Bone marrow smear
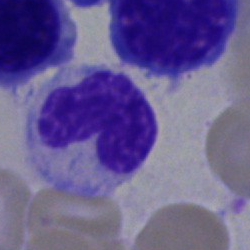 The classification is band-form neutrophil.